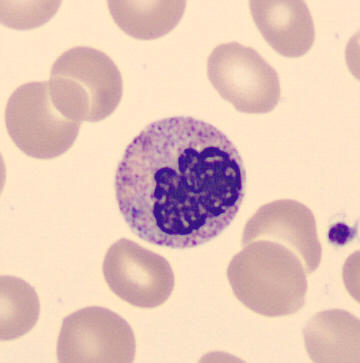 {"cell_type": "stab cell", "lineage": "myeloid"}